Bone marrow smear. Cropped around one cell — 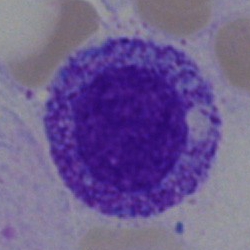 Cell = myelocyte.